Bone marrow smear · field centered on one cell · brightfield, 40× oil-immersion objective: 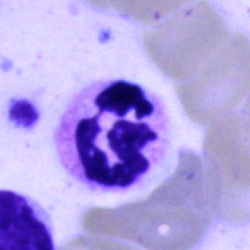

Q: Which cell type is shown here?
A: This is a polymorphonuclear neutrophil.